Bone marrow smear: 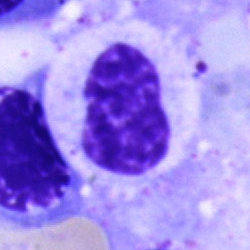

Q: What type of cell is this?
A: This is an unidentifiable cell.